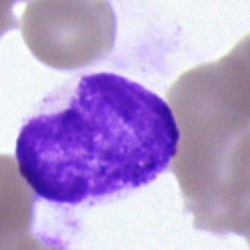
Q: What is shown here?
A: This is an artefact.